Cell of interest centered in the field. Bone marrow smear:
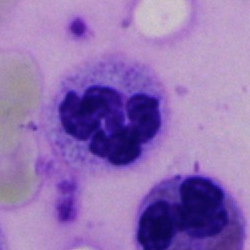

A polymorphonuclear neutrophil.